Peripheral blood film — 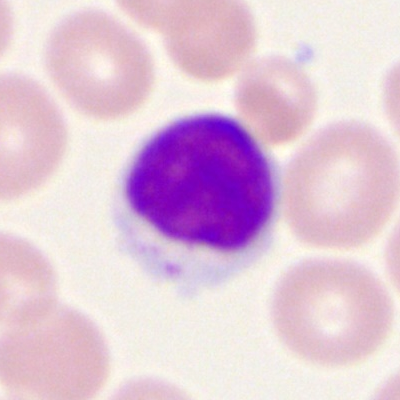

Q: What type of cell is this?
A: Lymphocyte.